Bone marrow smear
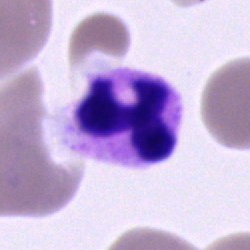

Q: What type of cell is this?
A: A neutrophil (segmented).